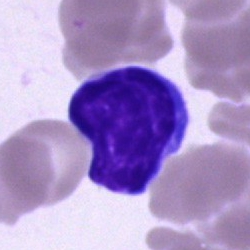
This is a lymphocyte.